Bone marrow smear. Single-cell crop.
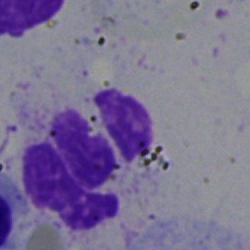

Specimen: bone marrow aspirate smear.
Cell: neutrophil (segmented).